Bone marrow smear — 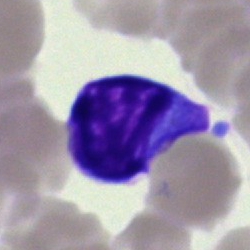Morphology → lymphocyte.